Bone marrow smear — 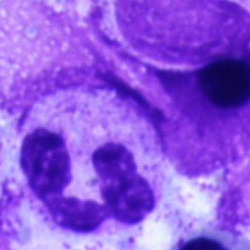 The classification is polymorphonuclear neutrophil.